Bone marrow smear.
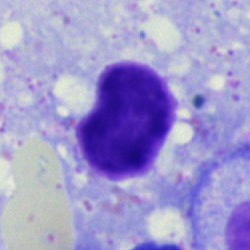
This is an artefact.